Bone marrow smear. 40× objective, oil immersion
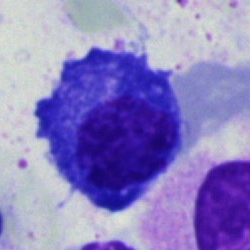
Cell type: plasmacyte.